Bone marrow smear
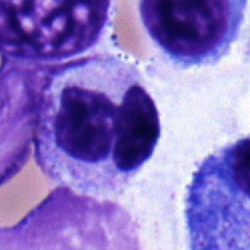 The cell shown is a segmented neutrophil.